May-Grünwald-Giemsa stain; bone marrow aspirate smear — 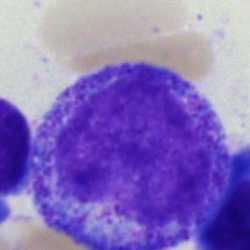 The cell is progranulocyte.